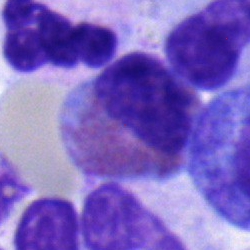

An eosinophilic granulocyte on a bone marrow smear.